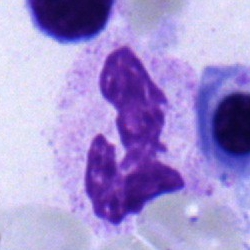A polymorphonuclear neutrophil.